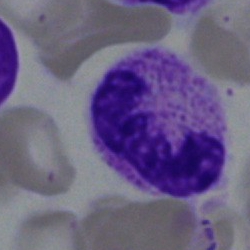

Bone marrow aspirate smear, cell at the center — stab cell.